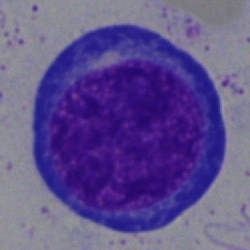
Q: What cell is this?
A: This is a normoblast.